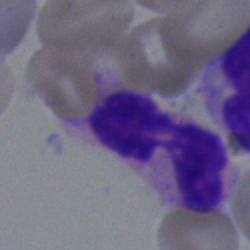Cell type = polymorphonuclear neutrophil.